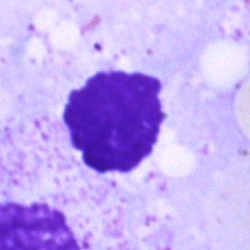
Specimen: bone marrow aspirate smear.
Morphological class: artifact.